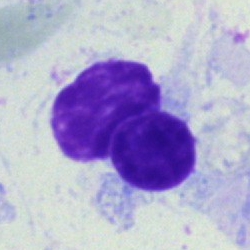 Bone marrow smear showing a lymphocyte.